Bone marrow aspirate smear: 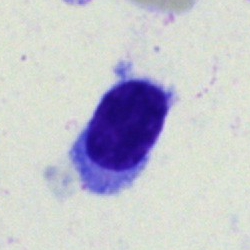Cell = lymphocyte.